40× oil immersion; bone marrow aspirate smear: 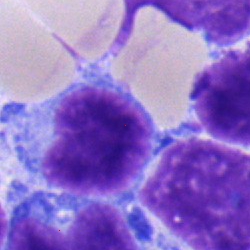The cell shown is a lymphocyte.